Brightfield, 40× oil-immersion objective; bone marrow aspirate smear; cell of interest centered in the field:
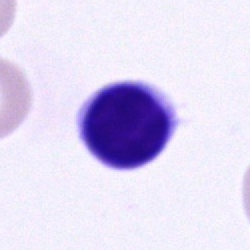
The cell shown is a lymphocyte.